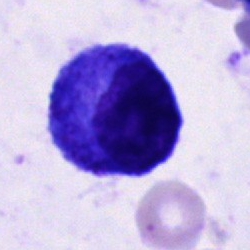

Q: Identify the cell.
A: This is a promyelocyte.